Bone marrow smear
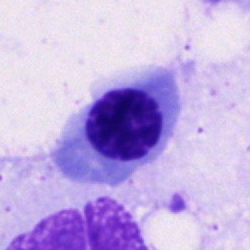

Specimen: bone marrow aspirate smear.
Morphological class: nucleated red cell.
Lineage: erythroid.